MGG-stained. Bone marrow aspirate smear.
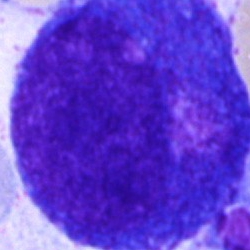

Q: Which cell type is shown here?
A: Promyelocyte.